Bone marrow smear:
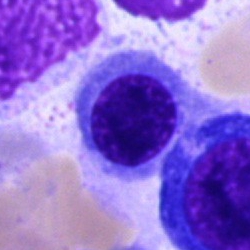 Specimen: bone marrow smear.
Morphological class: erythroblast.
Lineage: erythroid.